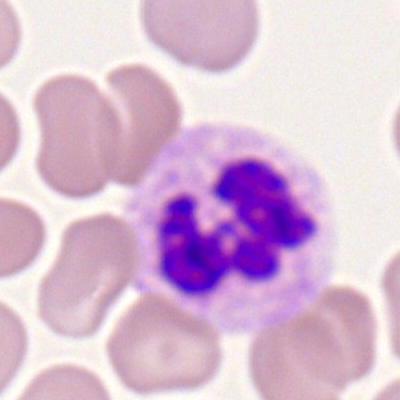

{"cell_type": "neutrophil (segmented)"}